Bone marrow aspirate smear — 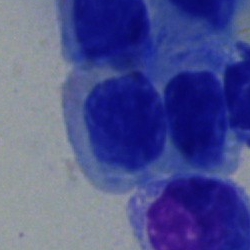 Cell: erythroblast.